Bone marrow aspirate smear — 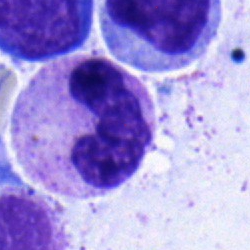

A band neutrophil.